Bone marrow smear.
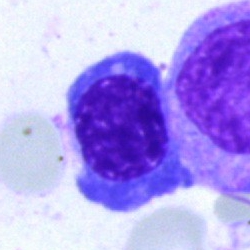

Specimen: bone marrow smear.
Classification: nucleated red cell.
Lineage: erythroid.